Bone marrow aspirate smear; 40× oil immersion
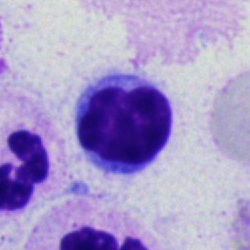 Classification = lymphocyte.